250×250 px; bone marrow aspirate smear: 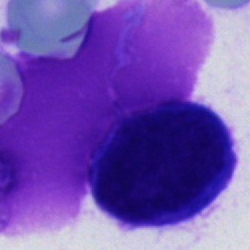

Classification = unidentifiable cell.